Bone marrow smear. 40× objective, oil immersion: 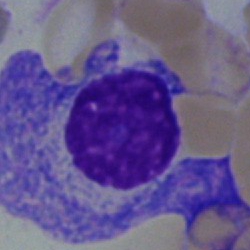

This is a plasma cell.